Bone marrow smear: 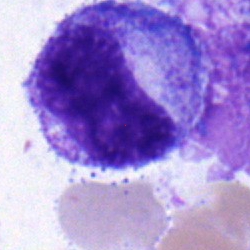
Morphology consistent with a progranulocyte.